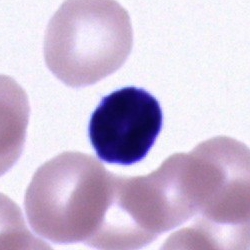 Single-cell crop from a bone marrow smear: unidentifiable cell.